Bone marrow smear: 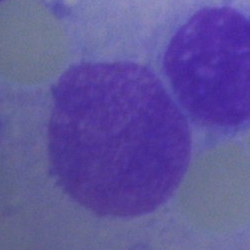Q: What is shown here?
A: It is an artifact.